Brightfield microscopy, 40× oil immersion · bone marrow smear:
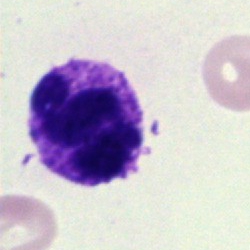Q: Which cell type is shown here?
A: It is a neutrophil (segmented).